Peripheral blood smear — 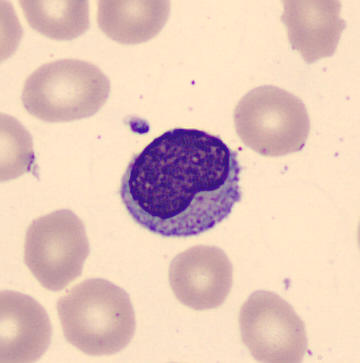

This is a lymphocyte.